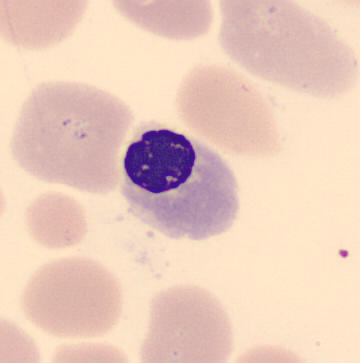
Acquisition: Peripheral blood smear.
Q: What cell is this?
A: Erythroblast.